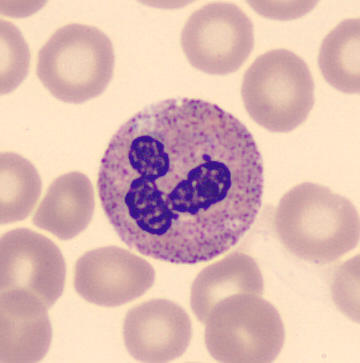Q: What is this?
A: This is a neutrophil (segmented).

Peripheral blood film · May-Grünwald-Giemsa-stained.